Bone marrow smear.
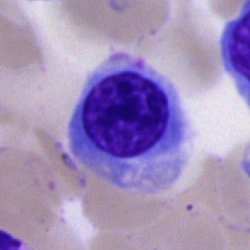
Nucleated red cell.